Bone marrow smear; 250 by 250 pixels; 40× objective, oil immersion: 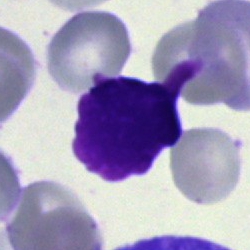Cell type: artefact.